Bone marrow aspirate smear · May-Grünwald-Giemsa/Pappenheim stain.
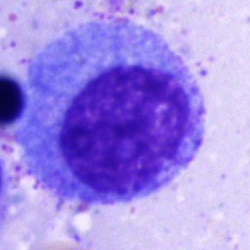
Cell: promyelocyte.